MGG-stained · bone marrow aspirate smear — 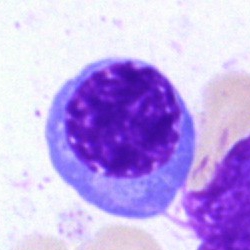

Cell type: nucleated red blood cell.